Bone marrow aspirate smear · May-Grünwald-Giemsa stain — 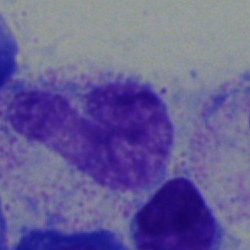 Q: Which cell type is shown here?
A: Band neutrophil.